Bone marrow smear:
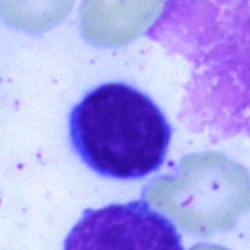Cell at the center identified as a lymphocyte.